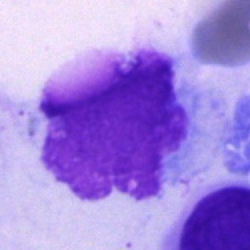
The cell type is artifact.